Pappenheim-stained; cropped around one cell; bone marrow aspirate smear — 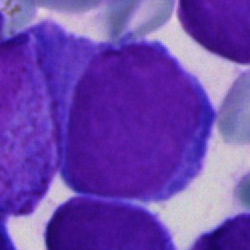 Specimen: bone marrow smear.
Classification: blast.